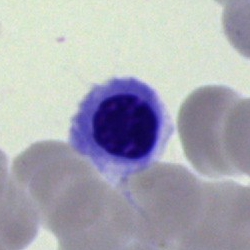Q: Which cell type is shown here?
A: Nucleated red cell.